Bone marrow aspirate smear:
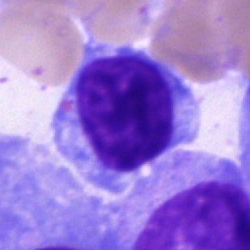A lymphocyte.